Bone marrow aspirate smear
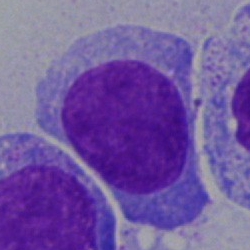
Classification: blast cell.